Imaged on a CellaVision DM96 analyser; peripheral blood film:
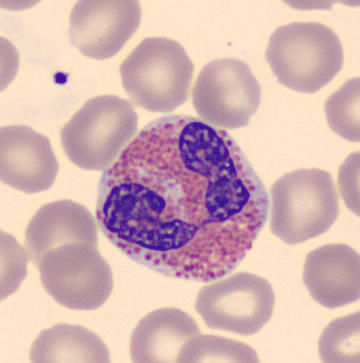

Showing an eosinophilic granulocyte.